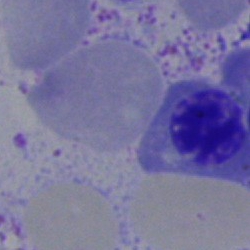Classification = normoblast.